Bone marrow aspirate smear; Pappenheim-stained: 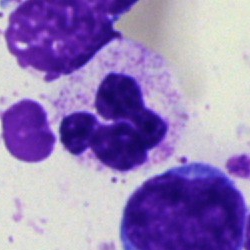
Cell at the center identified as a polymorphonuclear neutrophil.